Brightfield microscopy, 40× oil immersion; bone marrow aspirate smear; 250×250 — 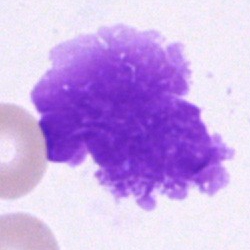
Cell at the center identified as an artifact.